Brightfield microscopy, 40× oil immersion. Cell of interest centered in the field. Bone marrow aspirate smear: 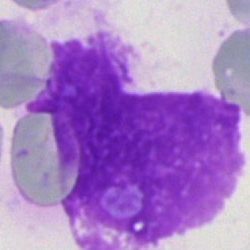 Q: What is shown here?
A: It is an artifact.